Bone marrow smear
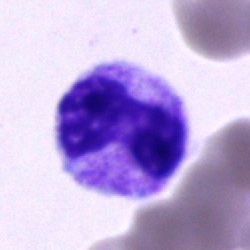 This is a neutrophil (segmented).